Pappenheim-stained; 250 by 250 pixels; bone marrow aspirate smear — 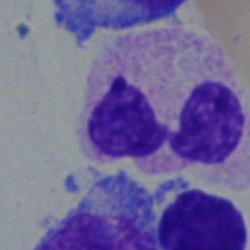 Specimen: bone marrow aspirate smear.
Classification: segmented neutrophil.